Bone marrow smear:
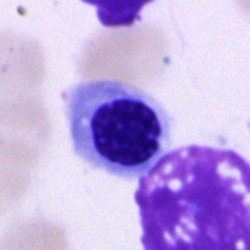 Morphology consistent with a nucleated red blood cell.